Bone marrow smear · brightfield, 40× oil-immersion objective — 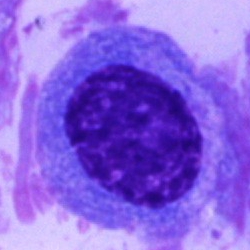 Showing a plasmacyte.